Peripheral blood film — 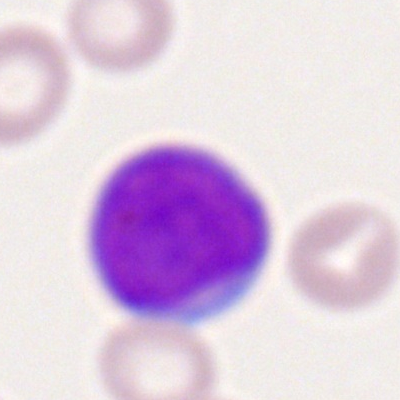

Myeloblast.